Bone marrow aspirate smear.
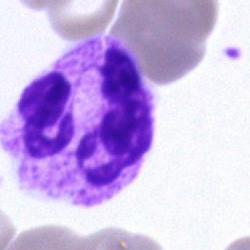{"cell_type": "neutrophil (segmented)", "lineage": "myeloid"}